Bone marrow aspirate smear.
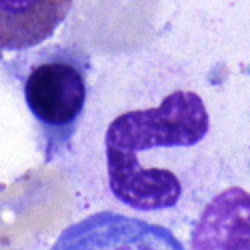

Specimen: bone marrow aspirate smear.
Cell: stab cell.
Lineage: myeloid.